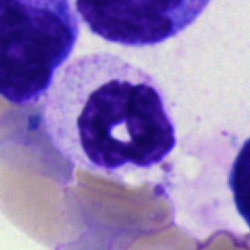Specimen: bone marrow aspirate smear.
Cell type: neutrophil (segmented).